Bone marrow smear. 250 by 250 pixels: 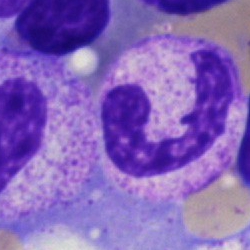Morphology consistent with a polymorphonuclear neutrophil.